Single-cell crop. Bone marrow aspirate smear. Pappenheim-stained.
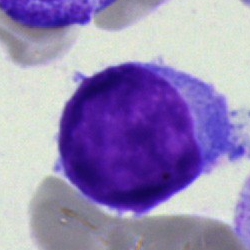
Morphology consistent with an other cell type.